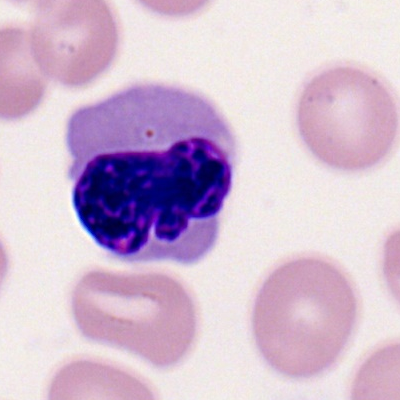
Specimen: peripheral blood smear.
Classification: nucleated red blood cell.
Lineage: erythroid.